Bone marrow smear.
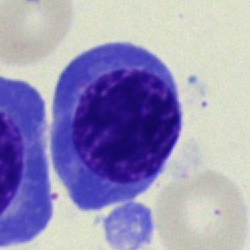
Cell = erythroblast.